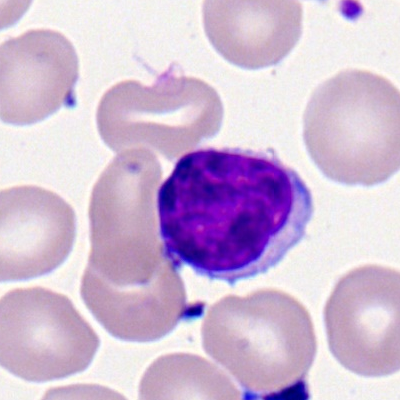 Specimen: peripheral blood film.
Cell: lymphocyte.
Lineage: lymphoid.